Bone marrow smear: 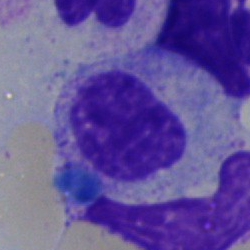 Specimen: bone marrow aspirate smear.
Classification: myelocyte.
Lineage: myeloid.